Bone marrow smear: 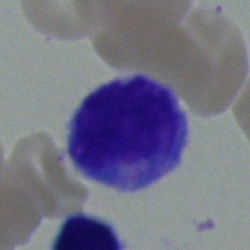

Morphology → monocyte.